Bone marrow smear:
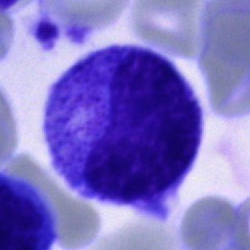 Showing a progranulocyte.